Bone marrow smear.
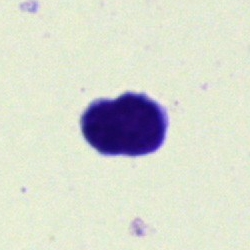
The morphological class is lymphocyte.